Bone marrow aspirate smear:
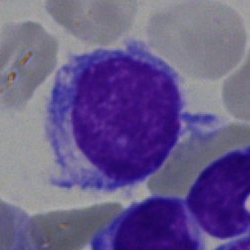

Morphology → lymphocyte.